Bone marrow aspirate smear: 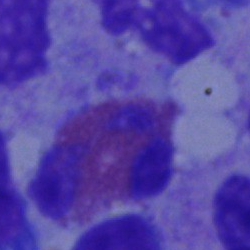
Morphological class = eosinophil.